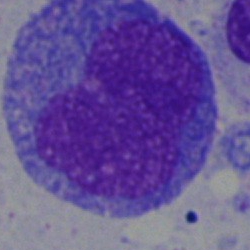 Showing a monocyte.